250 by 250 pixels; bone marrow smear: 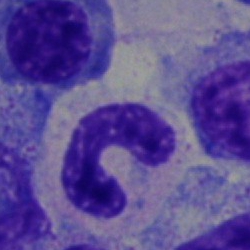 A band-form neutrophil.